Bone marrow smear — 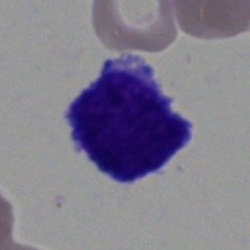{"cell_type": "blast"}